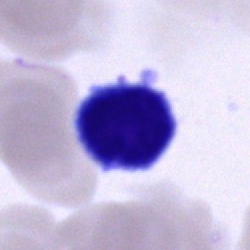Q: Identify the cell.
A: Lymphocyte.